Bone marrow smear:
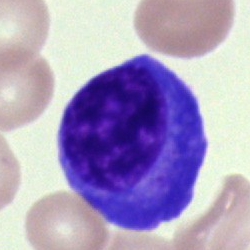Impression → plasma cell.